May-Grünwald-Giemsa/Pappenheim stain; bone marrow aspirate smear; single-cell crop: 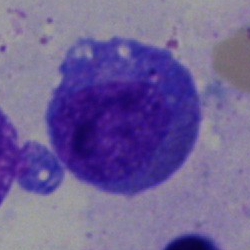

Promyelocyte.